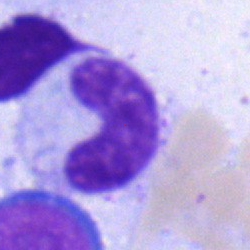Specimen: bone marrow aspirate smear.
Morphological class: band neutrophil.
Lineage: myeloid.